Bone marrow smear. Cell of interest centered in the field — 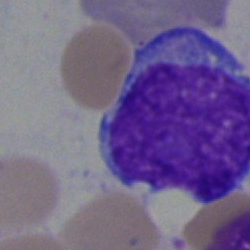Q: What type of cell is this?
A: It is a blast.